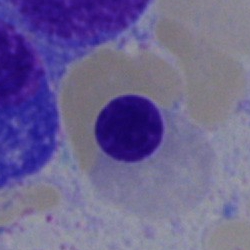 A nucleated red blood cell on a bone marrow smear.